250 by 250 pixels; bone marrow smear: 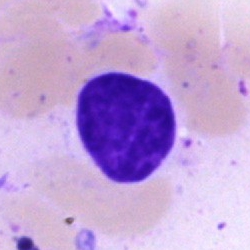

The morphological class is artifact.